Brightfield microscopy, 40× oil immersion. Bone marrow aspirate smear. May-Grünwald-Giemsa stain:
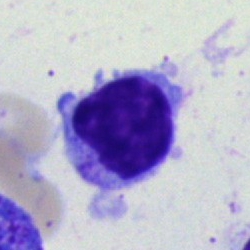Classification = lymphocyte.